Bone marrow aspirate smear.
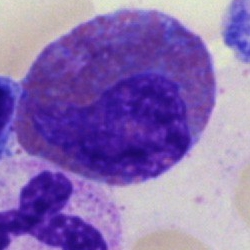 Morphology consistent with an eosinophilic granulocyte.